Bone marrow aspirate smear:
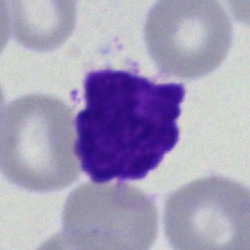Specimen: bone marrow smear.
Cell: artifact.